40× oil immersion; cell of interest centered in the field; bone marrow smear: 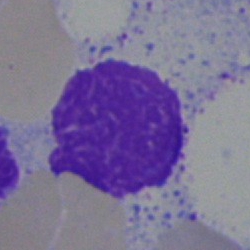
The cell type is artefact.